Bone marrow smear: 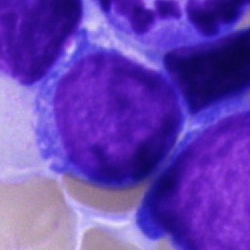
This is a blast cell.